Bone marrow smear: 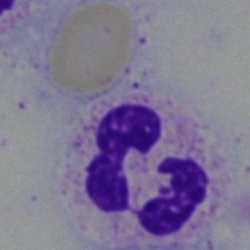Cell = segmented neutrophil.